Bone marrow smear: 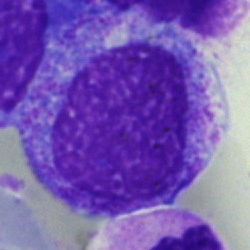

Q: What is shown here?
A: This is a myelocyte.